Bone marrow aspirate smear — 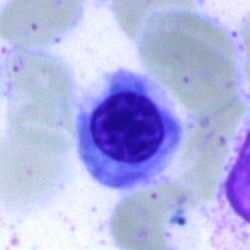
Specimen: bone marrow smear.
Cell: erythroblast.
Lineage: erythroid.